Field centered on one cell · bone marrow aspirate smear: 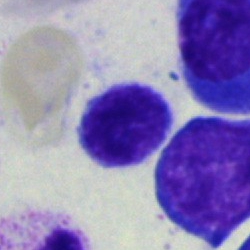 Showing a lymphocyte.